Cropped around one cell; bone marrow aspirate smear:
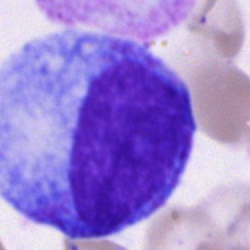 Cell — progranulocyte.